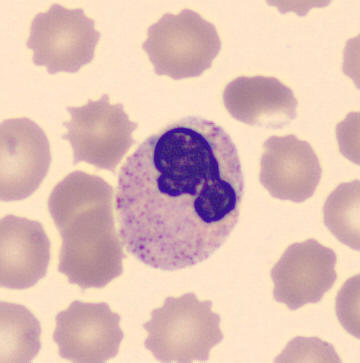

Q: What is the morphological classification of this cell?
A: A band-form neutrophil.